Bone marrow aspirate smear. Image size 250×250. Cropped around one cell — 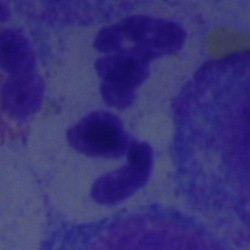 Cell = segmented neutrophil.